Bone marrow aspirate smear — 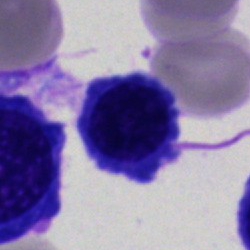Morphology consistent with a nucleated red blood cell.